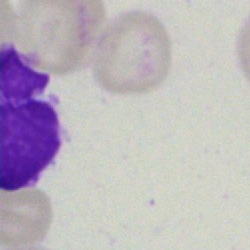Cell type = artefact.